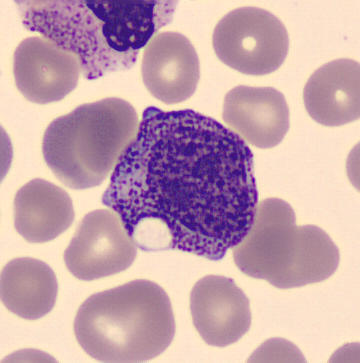 Q: Which cell type is shown here?
A: Progranulocyte. Peripheral blood film; 360×363.